Bone marrow smear; 40× objective, oil immersion; 250×250 — 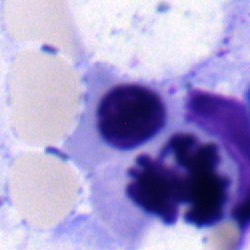Cell: nucleated red blood cell.